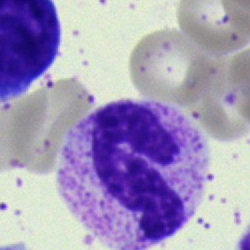Morphological class: neutrophil (segmented).